Bone marrow smear
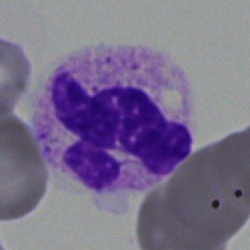

Specimen: bone marrow smear.
Cell type: segmented neutrophil.